Bone marrow smear.
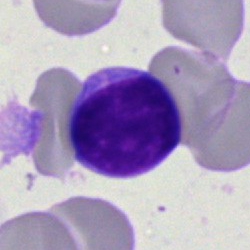
Morphological class: lymphocyte.